Bone marrow aspirate smear:
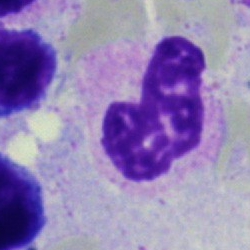

The classification is neutrophil (segmented).